Bone marrow aspirate smear
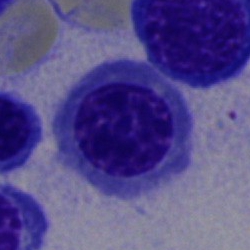 Specimen: bone marrow smear.
Classification: normoblast.
Lineage: erythroid.